Bone marrow aspirate smear. MGG-stained: 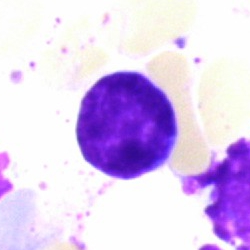 {"cell_type": "lymphocyte", "lineage": "lymphoid"}